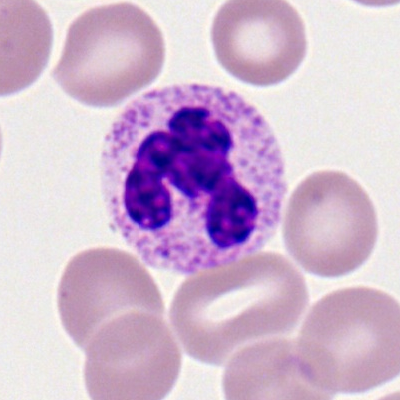
Specimen: peripheral blood film.
Cell type: neutrophil (segmented).
Lineage: myeloid.